Bone marrow smear: 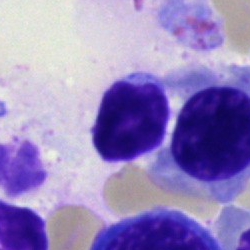 The morphological class is lymphocyte.